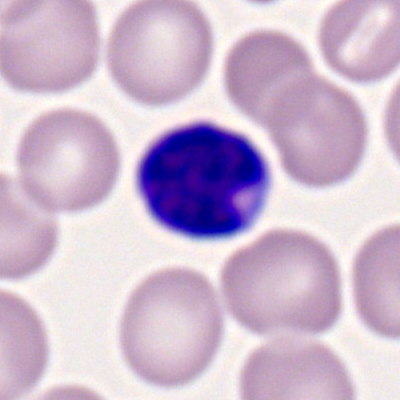
Cell — typical lymphocyte.